Bone marrow aspirate smear: 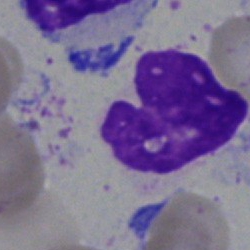
Specimen: bone marrow smear.
Cell type: artifact.